40× oil immersion; bone marrow smear; cropped around one cell: 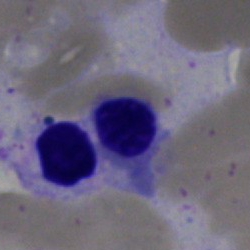
The cell shown is an erythroblast.